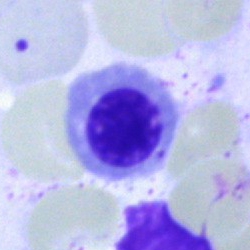

Bone marrow smear showing a nucleated red blood cell.